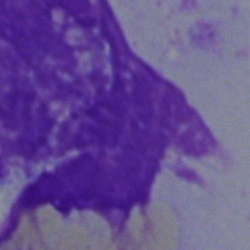

{"cell_type": "artefact"}